Bone marrow smear
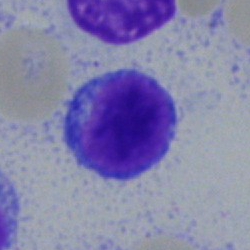

Cell — lymphocyte.